Bone marrow aspirate smear:
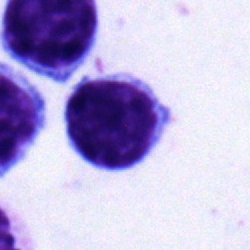

Q: Identify the cell.
A: A lymphocyte.